May-Grünwald-Giemsa/Pappenheim stain · field centered on one cell · bone marrow aspirate smear: 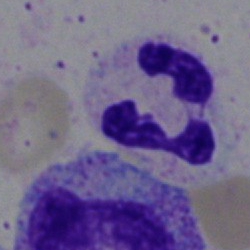
Morphology consistent with a polymorphonuclear neutrophil.